Bone marrow smear. Brightfield, 40× oil-immersion objective. 250×250 px — 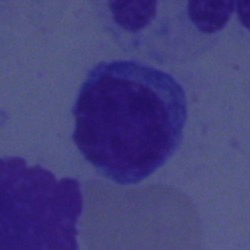
A lymphocyte.